Bone marrow smear · 250 by 250 pixels:
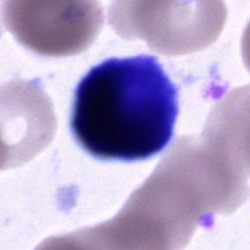

Showing an unidentifiable cell.